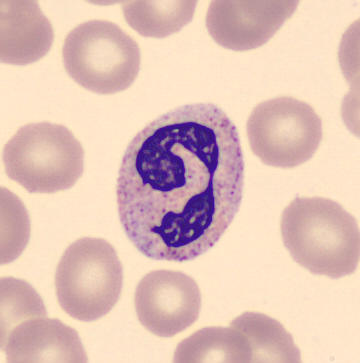 Cell at the center identified as a neutrophil (segmented). Peripheral blood smear.